Bone marrow smear:
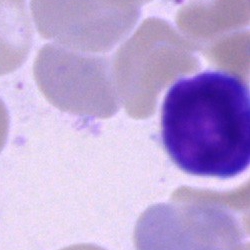 Lymphocyte.